Bone marrow aspirate smear.
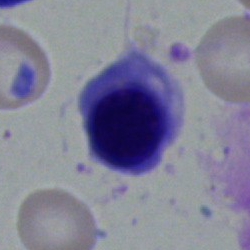
Morphological class: erythroblast.